40× objective, oil immersion. Bone marrow aspirate smear:
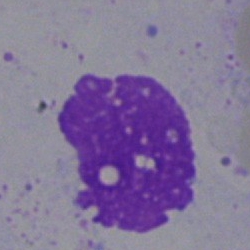 Cell: artefact.